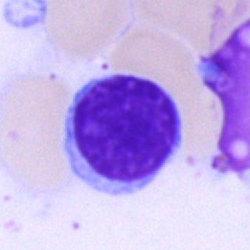

The cell shown is a lymphocyte.